Bone marrow smear: 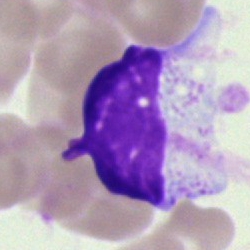 Impression — artefact.